Brightfield, 40× oil-immersion objective; bone marrow aspirate smear; Pappenheim-stained: 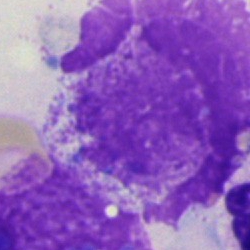

Q: What is shown here?
A: It is an artifact.